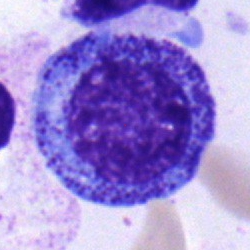
Cell type = promyelocyte.